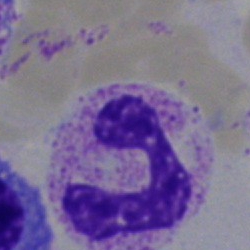

This is a polymorphonuclear neutrophil.